Bone marrow smear · 250×250
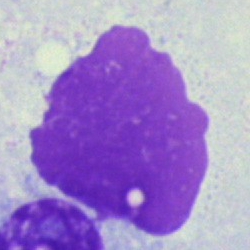
Classification — artifact.